Bone marrow aspirate smear:
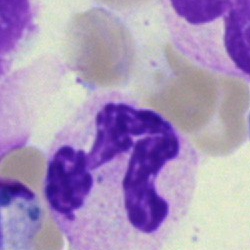A polymorphonuclear neutrophil.